Bone marrow aspirate smear.
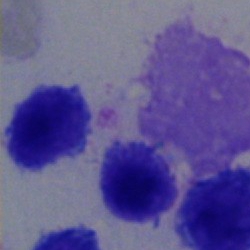

Specimen: bone marrow aspirate smear.
Cell type: lymphocyte.
Lineage: lymphoid.